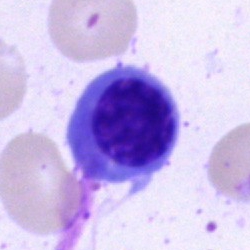 Classification — erythroblast.